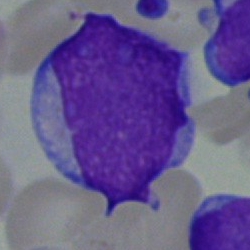Specimen: bone marrow smear.
Morphological class: blast.